Peripheral blood film. Romanowsky stain: 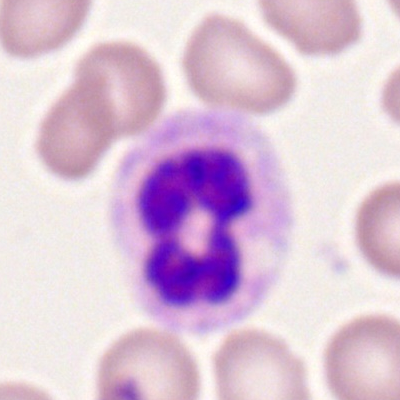 Q: What is shown here?
A: Polymorphonuclear neutrophil.